Bone marrow aspirate smear; 250×250:
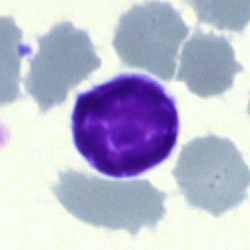Q: What is shown here?
A: Lymphocyte.